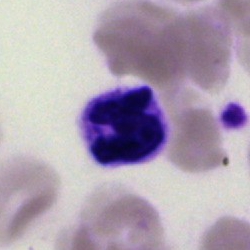 Q: What type of cell is this?
A: A segmented neutrophil.